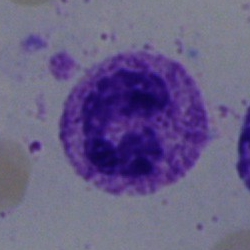 Cell type — polymorphonuclear neutrophil.